Peripheral blood film · 400 by 400 pixels
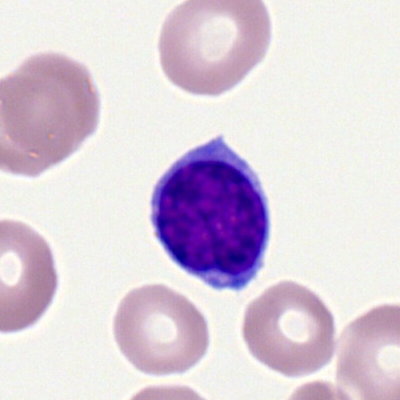The cell is typical lymphocyte.